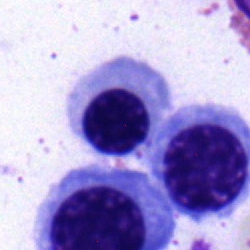 The morphological class is normoblast.